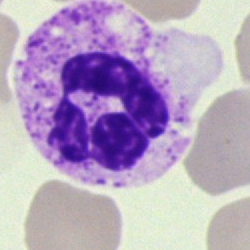 Cell type = segmented neutrophil.